Bone marrow aspirate smear — 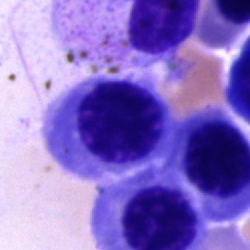 This is a nucleated red cell.